Bone marrow aspirate smear.
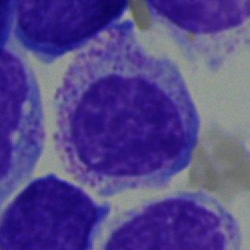
{"cell_type": "myelocyte", "lineage": "myeloid"}